May-Grünwald-Giemsa stain; cropped around one cell; bone marrow smear: 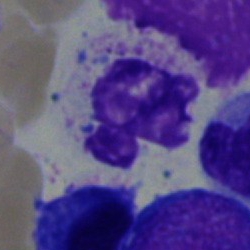Showing a neutrophil (segmented).